Bone marrow smear
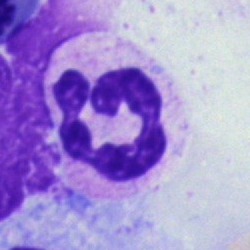Morphology consistent with a polymorphonuclear neutrophil.